Single-cell crop · peripheral blood film
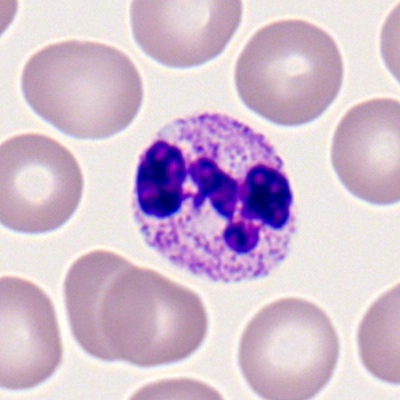

A polymorphonuclear neutrophil.